Bone marrow aspirate smear. Brightfield microscopy, 40× oil immersion. May-Grünwald-Giemsa/Pappenheim stain.
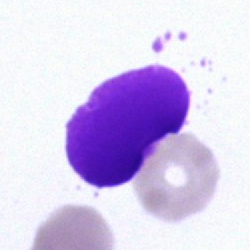Specimen: bone marrow smear.
Cell: artifact.